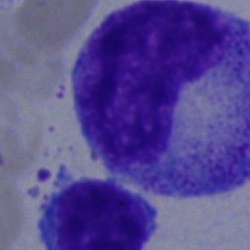
The classification is metamyelocyte.